250×250 px; May-Grünwald-Giemsa/Pappenheim stain; bone marrow smear
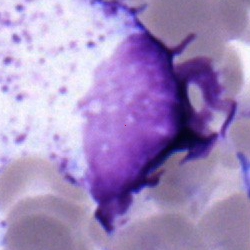

Morphology consistent with a myelocyte.